Bone marrow smear
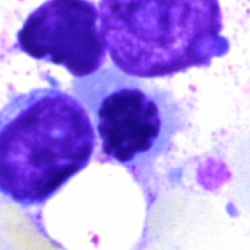Cell at the center identified as an erythroblast.